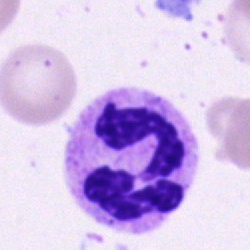 Morphology consistent with a segmented neutrophil.